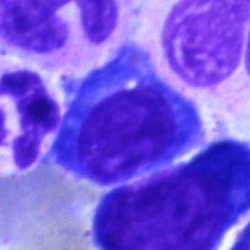 Showing a plasmacyte.